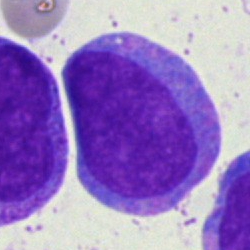
The morphological class is blast cell.